Cell of interest centered in the field · bone marrow smear · brightfield, 40× oil-immersion objective.
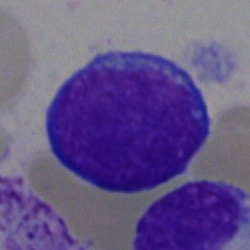

Morphological class: lymphocyte.